Brightfield, 40× oil-immersion objective · bone marrow smear:
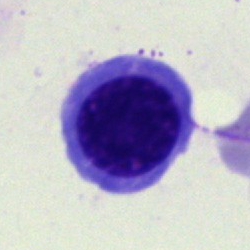 A nucleated red blood cell.